Bone marrow aspirate smear.
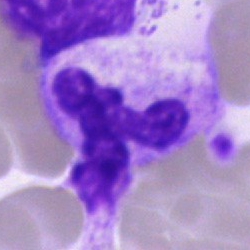Cell type: polymorphonuclear neutrophil.